Bone marrow aspirate smear · 250 by 250 pixels · May-Grünwald-Giemsa stain: 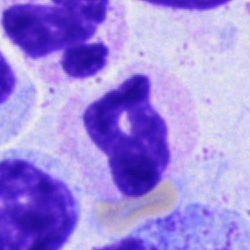
Cell type = polymorphonuclear neutrophil.